Bone marrow smear; cropped around one cell.
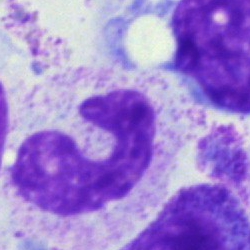The cell shown is a neutrophil (band).